Bone marrow aspirate smear — 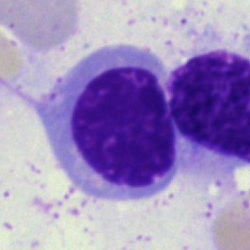

Morphology — nucleated red cell.